Bone marrow smear:
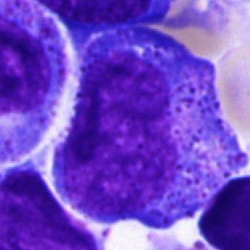Q: What cell is this?
A: This is a progranulocyte.